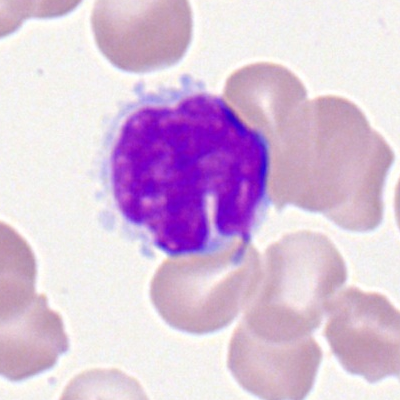 Lymphocyte.